Bone marrow smear.
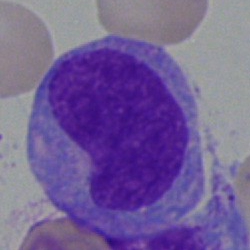 Classification = monocyte.